Bone marrow aspirate smear · 40× objective, oil immersion.
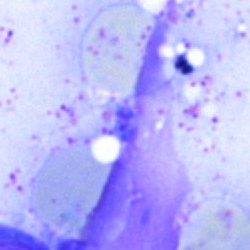
Q: What is shown here?
A: Artefact.